Bone marrow smear
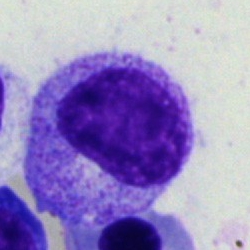Cell — progranulocyte.